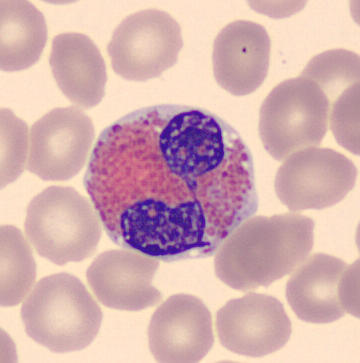Specimen: peripheral blood film.
Cell type: eosinophilic granulocyte.
Lineage: myeloid.